Bone marrow aspirate smear — 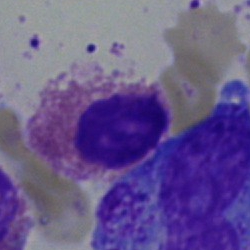
Q: What is shown here?
A: It is an eosinophilic granulocyte.